Bone marrow smear
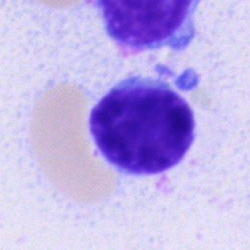Morphology consistent with a lymphocyte.